Bone marrow aspirate smear; image size 250×250:
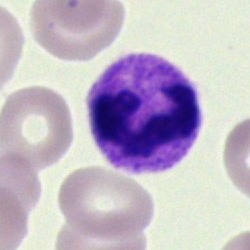
{"cell_type": "polymorphonuclear neutrophil", "lineage": "myeloid"}